Bone marrow aspirate smear
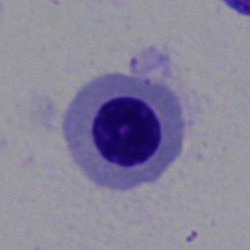

Cell type = normoblast.